Bone marrow smear
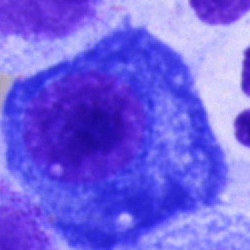{"cell_type": "plasma cell", "lineage": "lymphoid"}